Bone marrow aspirate smear · May-Grünwald-Giemsa/Pappenheim stain — 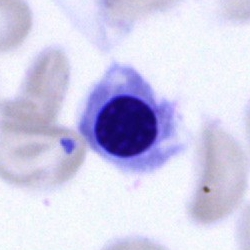

Morphological class — normoblast.